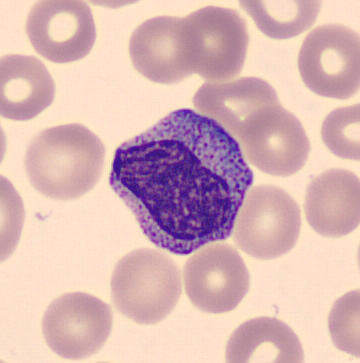 Q: What is the morphological classification of this cell?
A: This is a myelocyte.